40× objective, oil immersion. Bone marrow smear:
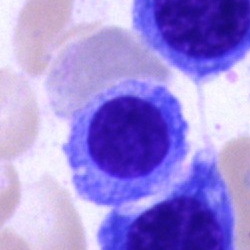

Cell type = nucleated red cell.